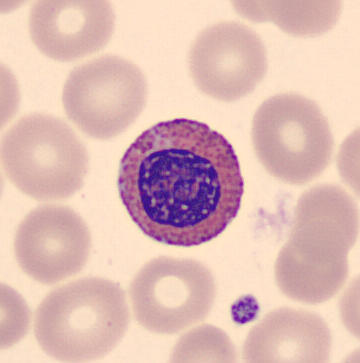

Acquisition: Imaged on a CellaVision DM96 analyser.

Specimen: peripheral blood smear.
Classification: eosinophilic granulocyte.